Bone marrow smear: 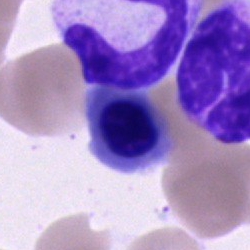{"cell_type": "erythroblast"}